Peripheral blood film — 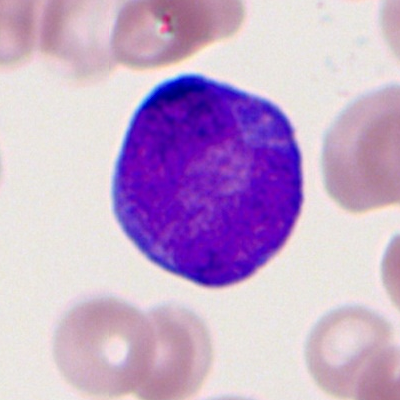 Showing a myeloblast.